Bone marrow aspirate smear · 250 by 250 pixels: 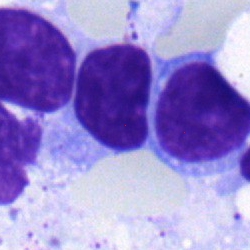 Impression → lymphocyte.